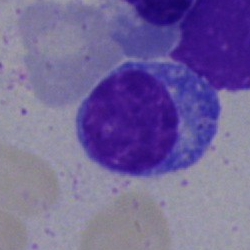 Single-cell crop from a bone marrow smear: lymphocyte.